250×250 · bone marrow smear — 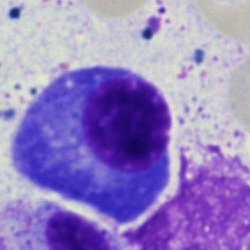A plasma cell.